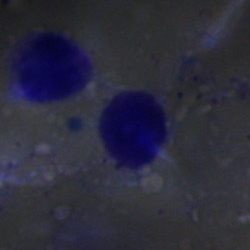Classification — artifact.